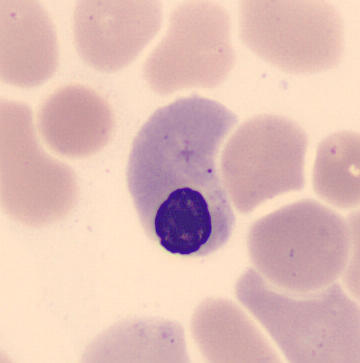Preparation: 360×363; peripheral blood film.
Cell = nucleated red cell.